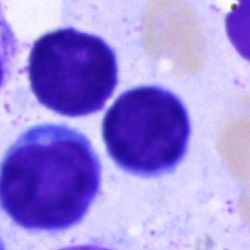Q: What is the morphological classification of this cell?
A: A lymphocyte.